Peripheral blood film; cropped around one cell: 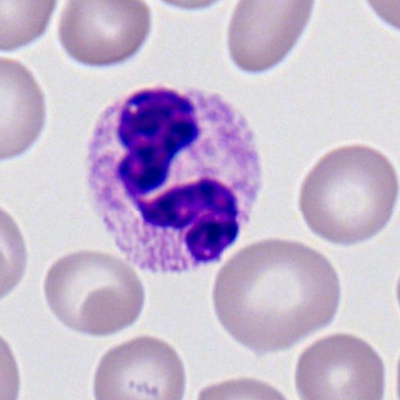Cell at the center identified as a polymorphonuclear neutrophil.